Bone marrow aspirate smear:
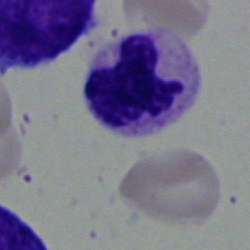
Q: What cell is this?
A: This is a segmented neutrophil.